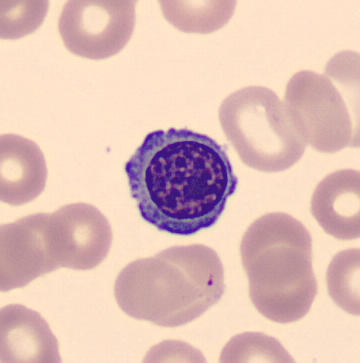
Acquisition: Peripheral blood smear.
Cell type — nucleated red cell.